Bone marrow aspirate smear. 40× oil immersion. MGG-stained
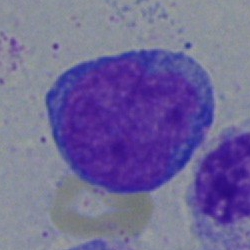
Morphological class — blast.